MGG-stained; field centered on one cell; bone marrow aspirate smear
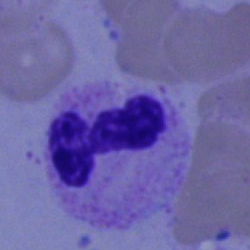 The morphological class is polymorphonuclear neutrophil.